Field centered on one cell · bone marrow smear · image size 250×250 — 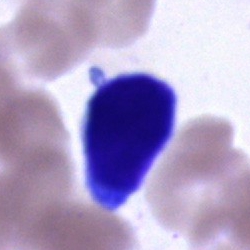

Classification — unidentifiable cell.